Bone marrow smear
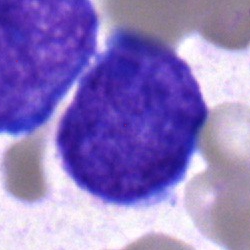 The cell shown is a blast.